Bone marrow aspirate smear
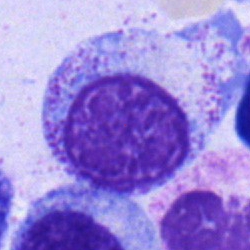Specimen: bone marrow aspirate smear.
Cell: promyelocyte.